Bone marrow smear — 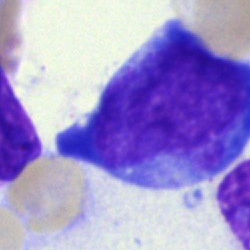 This is a blast cell.